250×250 px · bone marrow aspirate smear:
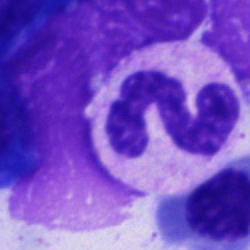A neutrophil (band).